Bone marrow smear
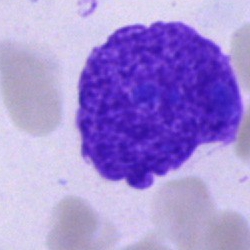
Q: What is shown here?
A: It is an artifact.